Bone marrow smear.
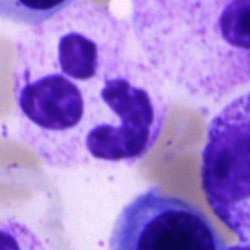 Q: What is shown here?
A: It is a neutrophil (segmented).